Bone marrow smear
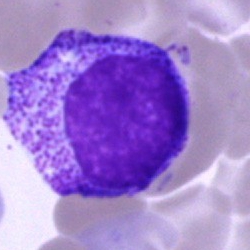

Specimen: bone marrow aspirate smear.
Cell type: myelocyte.
Lineage: myeloid.